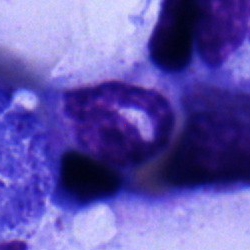Cell at the center identified as a band neutrophil.